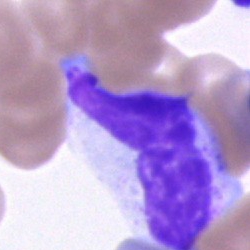 Unidentifiable cell.